May-Grünwald-Giemsa stain; image size 250×250; bone marrow smear: 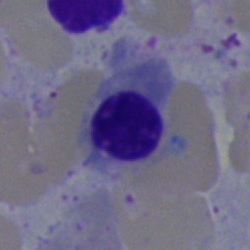
Morphological class — nucleated red blood cell.